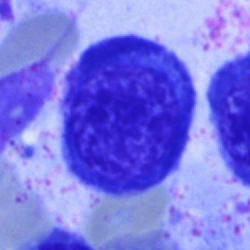
Classification = erythroblast.